Single-cell crop; bone marrow smear; Pappenheim-stained — 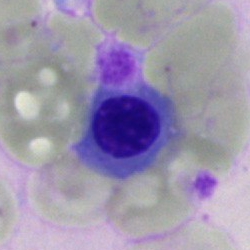 Classification: nucleated red blood cell.